100× oil immersion, 14.14 px/µm; peripheral blood smear.
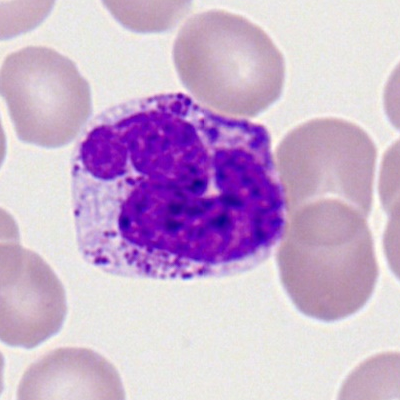

Specimen: peripheral blood smear.
Morphological class: basophilic granulocyte.
Lineage: myeloid.